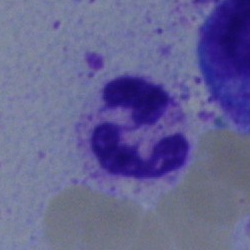 Specimen: bone marrow aspirate smear.
Cell: segmented neutrophil.
Lineage: myeloid.